Bone marrow aspirate smear: 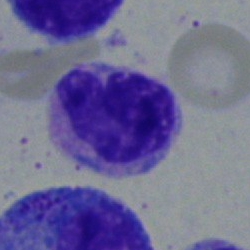 Cell = band neutrophil.